Bone marrow aspirate smear — 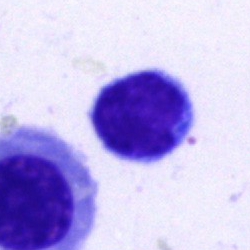

Morphology consistent with a lymphocyte.